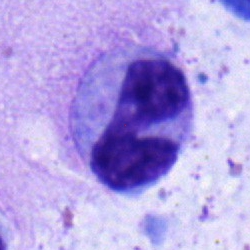
Showing a band neutrophil.